Cell of interest centered in the field · bone marrow smear: 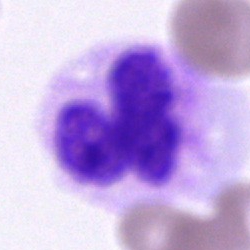Showing a polymorphonuclear neutrophil.